Bone marrow aspirate smear — 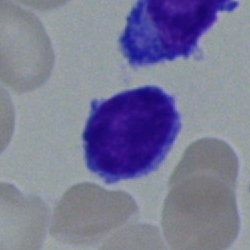
Impression → lymphocyte.